Cell of interest centered in the field · bone marrow smear.
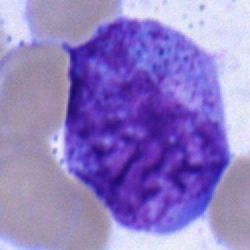 The cell type is progranulocyte.